Bone marrow smear — 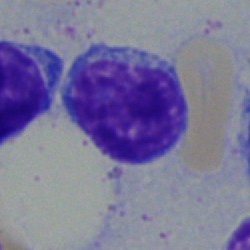This is a lymphocyte.